M8 digital microscope (Precipoint), 100× oil immersion. Peripheral blood film. 400×400: 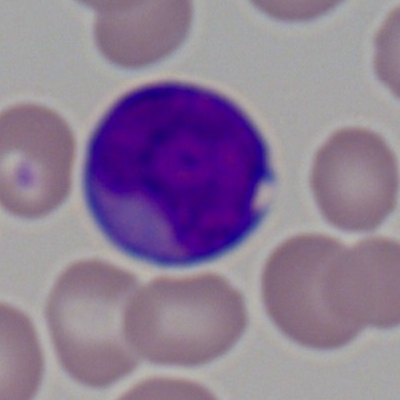

A myeloblast.